Bone marrow aspirate smear:
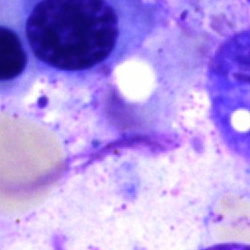
Impression → artifact.